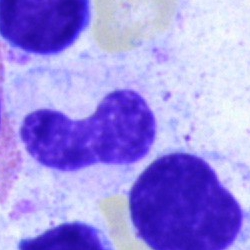
This is a stab cell.